MGG-stained; bone marrow aspirate smear: 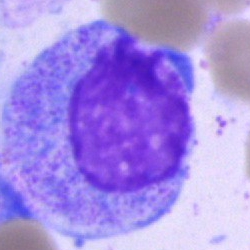
The cell shown is a progranulocyte.